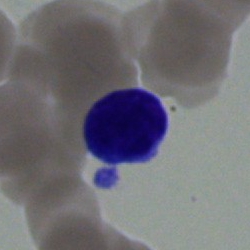Specimen: bone marrow smear.
Cell: lymphocyte.
Lineage: lymphoid.